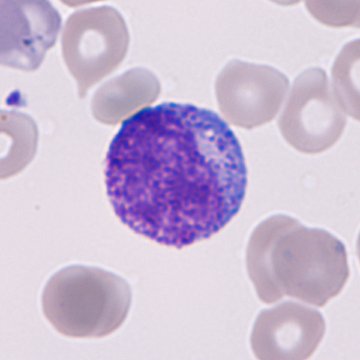Peripheral blood smear. Impression → immature granulocyte (promyelocyte, myelocyte or metamyelocyte).